Bone marrow aspirate smear. May-Grünwald-Giemsa stain. Single-cell crop
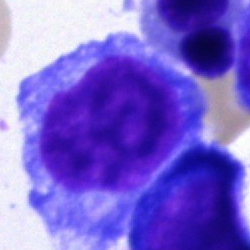
Q: What type of cell is this?
A: This is a progranulocyte.